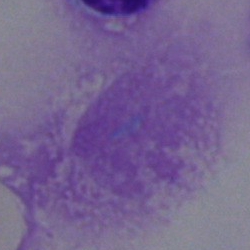 The classification is artefact.